Bone marrow aspirate smear. Cropped around one cell.
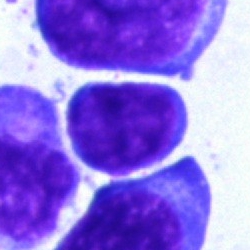Cell: lymphocyte.